Bone marrow aspirate smear · field centered on one cell · MGG-stained:
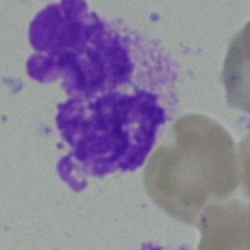

{"cell_type": "segmented neutrophil", "lineage": "myeloid"}